Brightfield, 40× oil-immersion objective · bone marrow smear — 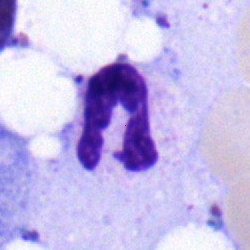Cell = neutrophil (segmented).